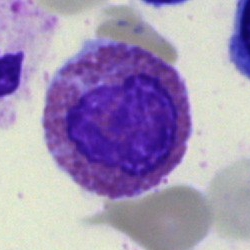

The morphological class is eosinophilic granulocyte.